Bone marrow smear.
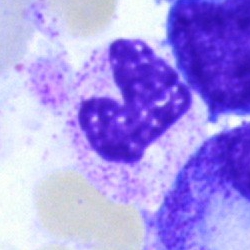 Q: What type of cell is this?
A: A segmented neutrophil.